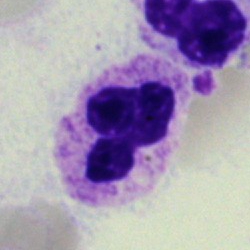
Q: Identify the cell.
A: It is a segmented neutrophil.